40× objective, oil immersion · bone marrow aspirate smear · MGG-stained
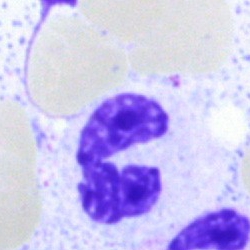Morphology consistent with a segmented neutrophil.